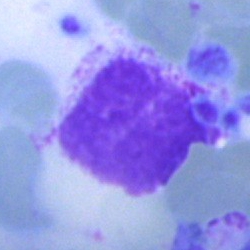

Cell: artefact.